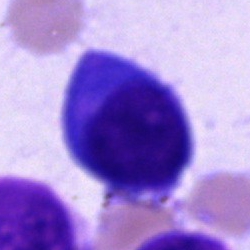
Single-cell crop from a bone marrow smear: unidentifiable cell.